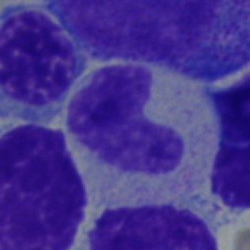
Q: Which cell type is shown here?
A: This is a band-form neutrophil.